Bone marrow smear: 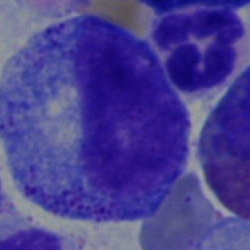
Specimen: bone marrow aspirate smear.
Cell: progranulocyte.